Bone marrow smear
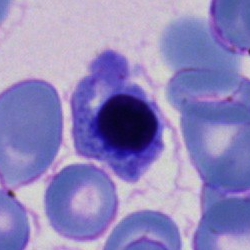Morphology → nucleated red cell.